Bone marrow smear: 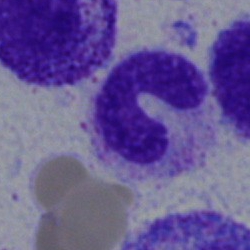

Q: What cell is this?
A: A stab cell.